Bone marrow aspirate smear. 250 by 250 pixels:
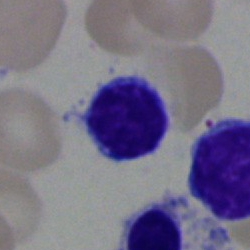Cell — lymphocyte.